Bone marrow smear:
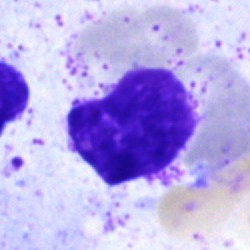

Morphology — artefact.